Bone marrow smear — 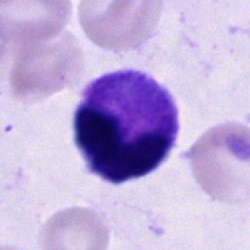

Specimen: bone marrow aspirate smear.
Morphological class: segmented neutrophil.